Bone marrow aspirate smear: 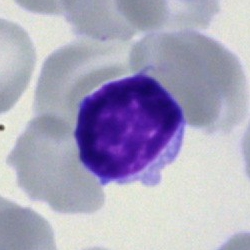 Specimen: bone marrow smear.
Morphological class: lymphocyte.
Lineage: lymphoid.